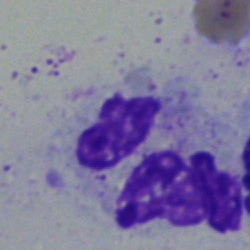

A polymorphonuclear neutrophil.